Bone marrow aspirate smear
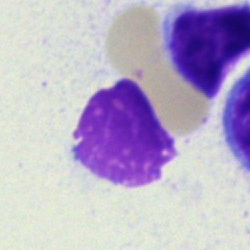 {"cell_type": "artifact"}